Bone marrow aspirate smear:
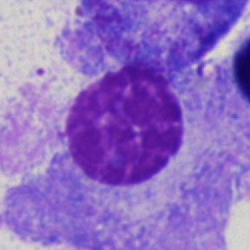
Cell — plasmacyte.